Bone marrow smear:
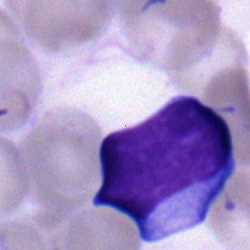

Specimen: bone marrow smear.
Cell: lymphocyte.
Lineage: lymphoid.